Peripheral blood smear:
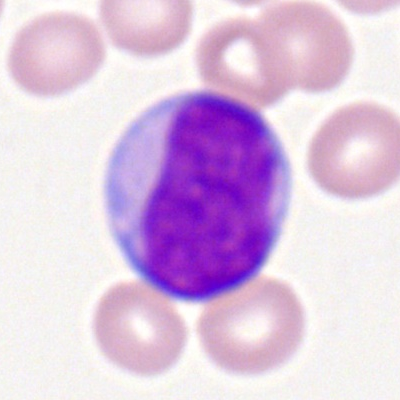

Morphology → myeloblast.